250×250 · bone marrow smear: 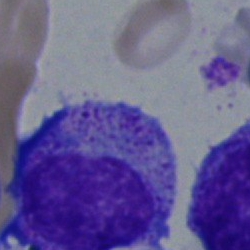

Cell = progranulocyte.